250×250; bone marrow aspirate smear; May-Grünwald-Giemsa stain — 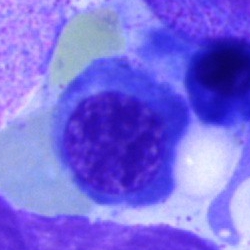Morphology consistent with an erythroblast.